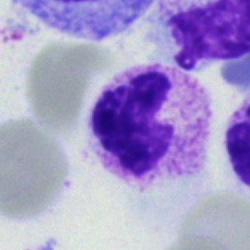
Bone marrow aspirate smear, cell at the center — stab cell.